Bone marrow smear; 40× oil immersion — 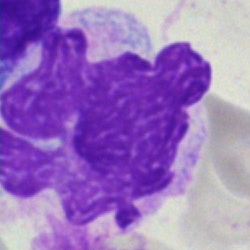Specimen: bone marrow aspirate smear.
Cell type: artefact.